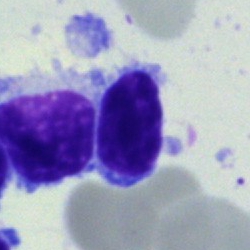The cell shown is a lymphocyte.